Bone marrow aspirate smear · Pappenheim-stained: 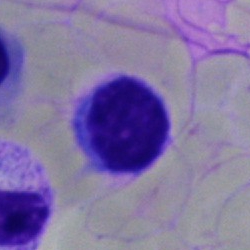 Morphological class: lymphocyte.